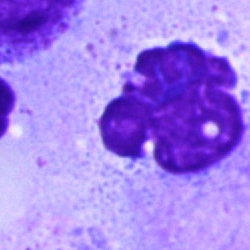Cell type — artifact.